Bone marrow aspirate smear · image size 250×250
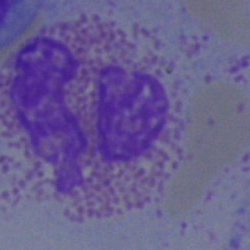Q: What type of cell is this?
A: An eosinophil.